Cell of interest centered in the field. Bone marrow smear. May-Grünwald-Giemsa/Pappenheim stain: 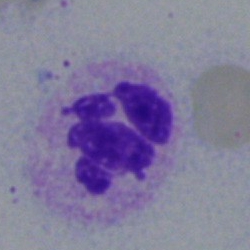 Q: What type of cell is this?
A: It is a segmented neutrophil.